Bone marrow aspirate smear.
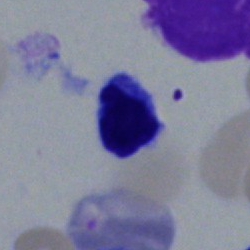
Q: What type of cell is this?
A: Lymphocyte.